Bone marrow aspirate smear; May-Grünwald-Giemsa/Pappenheim stain: 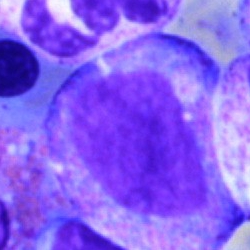 The cell is progranulocyte.